Field centered on one cell. Bone marrow smear: 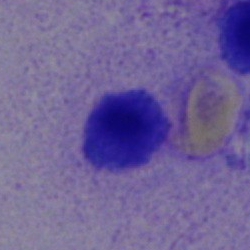Cell — lymphocyte.